250×250 px. May-Grünwald-Giemsa stain. Bone marrow smear — 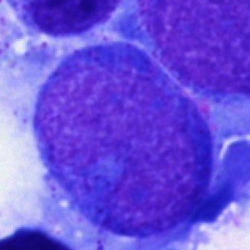Cell = blast.